Bone marrow aspirate smear · 250×250 · 40× oil immersion — 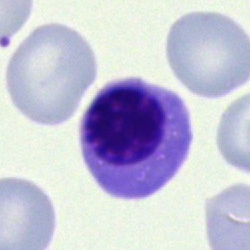 Specimen: bone marrow smear.
Cell type: nucleated red cell.
Lineage: erythroid.